Cell of interest centered in the field · bone marrow smear:
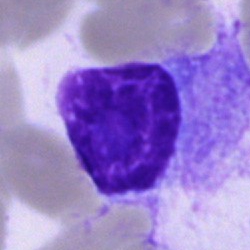An unidentifiable cell.